Bone marrow smear · brightfield, 40× oil-immersion objective:
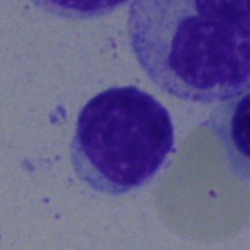

Cell — lymphocyte.